100× oil immersion; peripheral blood film; 400×400 px — 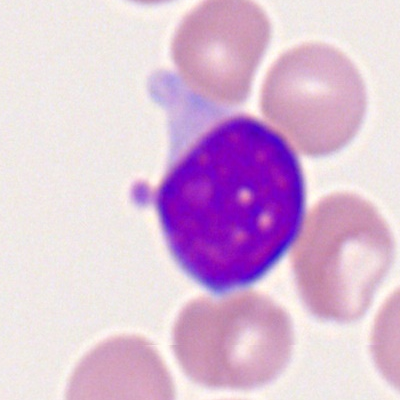

Cell at the center identified as a myeloblast.